250×250; bone marrow aspirate smear — 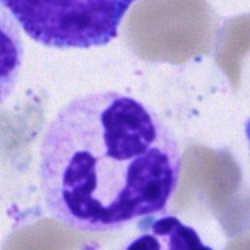

Neutrophil (segmented).